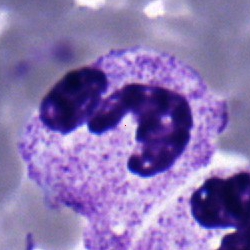 Cell = segmented neutrophil.